Bone marrow aspirate smear.
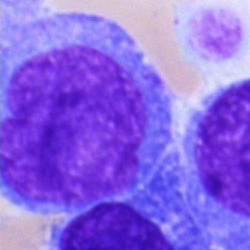{"cell_type": "blast"}